Bone marrow aspirate smear. 250×250. Pappenheim-stained: 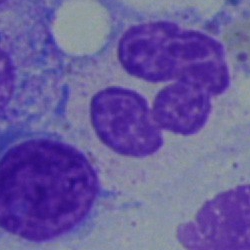
Classification: polymorphonuclear neutrophil.